Bone marrow aspirate smear — 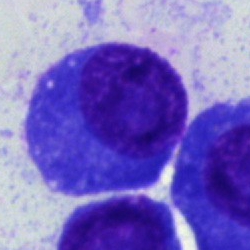Classification = plasma cell.